Bone marrow smear — 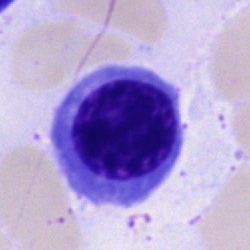
Q: What type of cell is this?
A: Normoblast.